40× oil immersion; bone marrow smear.
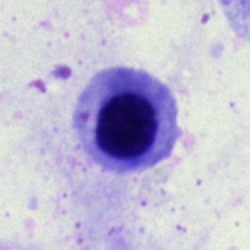
A normoblast.